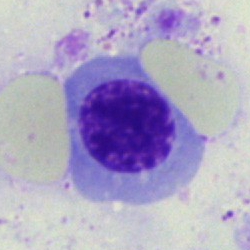 Bone marrow aspirate smear, cell at the center — nucleated red blood cell.